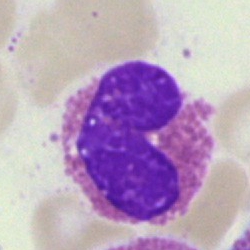

Specimen: bone marrow aspirate smear.
Cell: eosinophilic granulocyte.